Bone marrow aspirate smear — 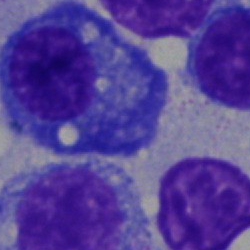Specimen: bone marrow aspirate smear.
Classification: plasmacyte.